May-Grünwald-Giemsa/Pappenheim stain · bone marrow aspirate smear — 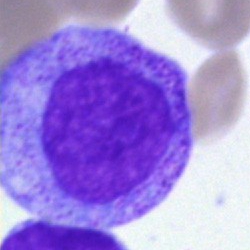 Morphological class: myelocyte.